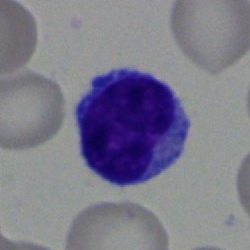

This is a lymphocyte.